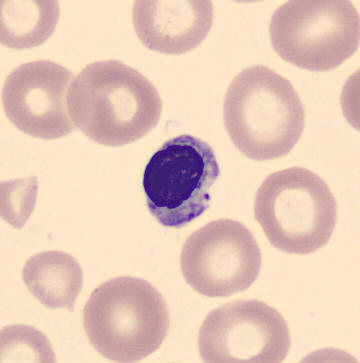

Specimen: peripheral blood film.
Cell: erythroblast.
Lineage: erythroid.